400×400; peripheral blood film:
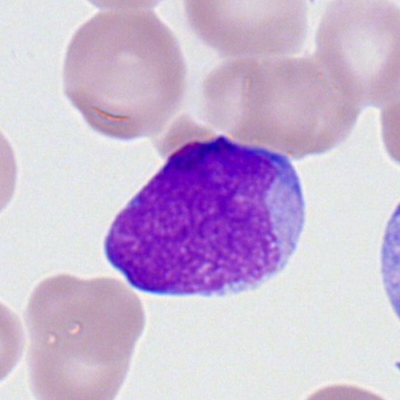Classification = myeloblast.